40× objective, oil immersion. Bone marrow aspirate smear. May-Grünwald-Giemsa/Pappenheim stain.
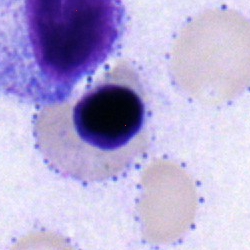Cell: lymphocyte.